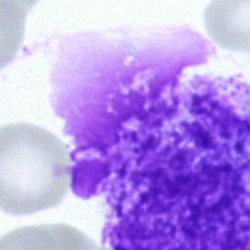 Specimen: bone marrow aspirate smear.
Cell type: artefact.